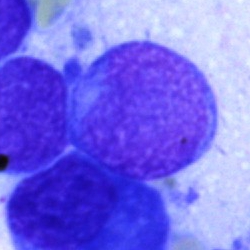Q: What is shown here?
A: This is a blast.